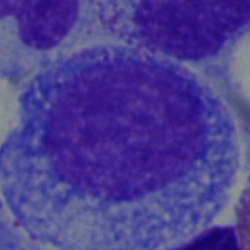

Morphological class — progranulocyte.